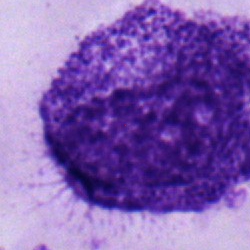

Bone marrow smear showing a myelocyte.